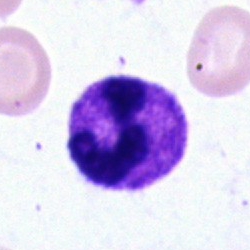This is a polymorphonuclear neutrophil.